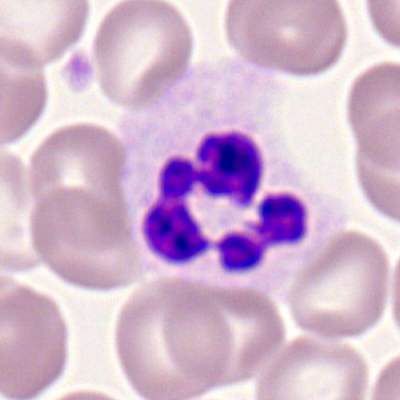{"cell_type": "neutrophil (segmented)", "lineage": "myeloid"}